Bone marrow smear.
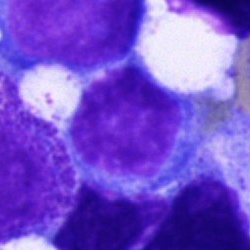Q: What cell is this?
A: It is a blast.